Bone marrow smear
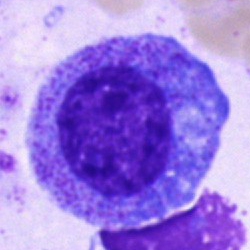 Q: What is shown here?
A: A progranulocyte.